Bone marrow aspirate smear; 40× oil immersion:
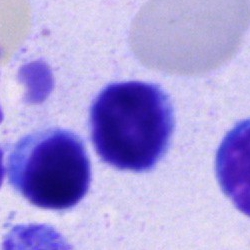
Q: What type of cell is this?
A: A lymphocyte.